Bone marrow smear — 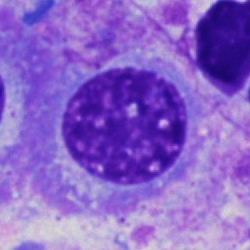
{"cell_type": "plasma cell", "lineage": "lymphoid"}